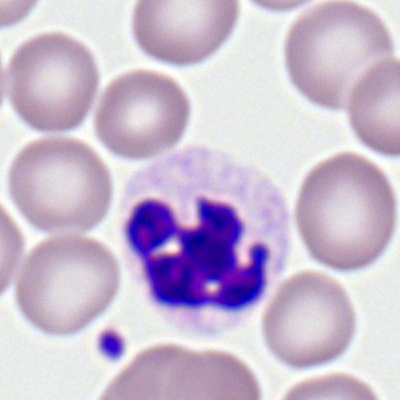Peripheral blood film, cell at the center — neutrophil (segmented).